Bone marrow aspirate smear; cropped around one cell — 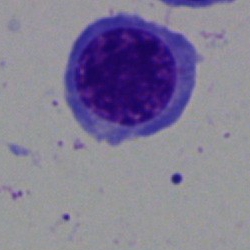

Erythroblast.